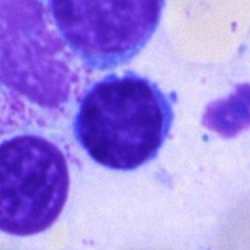

Impression — lymphocyte.